Brightfield, 40× oil-immersion objective · bone marrow smear · cropped around one cell
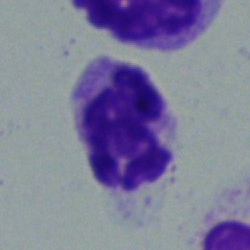

A segmented neutrophil.